100× oil immersion, 14.14 px/µm; peripheral blood smear; single-cell crop — 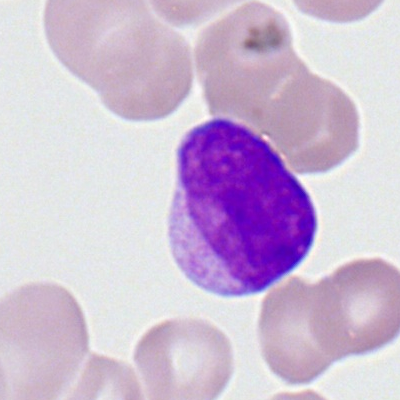 Specimen: peripheral blood film.
Morphological class: myeloblast.